Bone marrow aspirate smear · cropped around one cell — 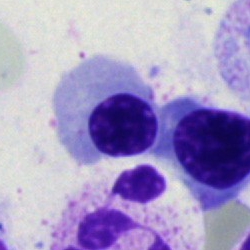 Cell at the center identified as an erythroblast.